Bone marrow aspirate smear. 40× objective, oil immersion. May-Grünwald-Giemsa stain
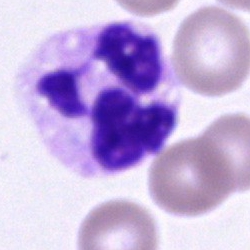
A neutrophil (segmented).